Bone marrow smear · 250×250 px: 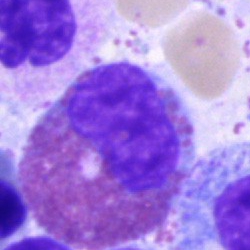Morphological class = eosinophil.